Bone marrow smear.
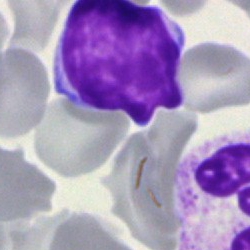
Cell at the center identified as a lymphocyte.